Bone marrow aspirate smear. Pappenheim-stained.
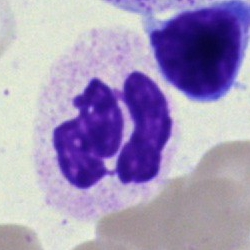

{"cell_type": "polymorphonuclear neutrophil", "lineage": "myeloid"}